Bone marrow aspirate smear:
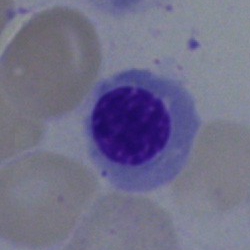
Classification — nucleated red cell.